Bone marrow smear: 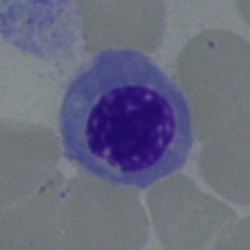Q: Which cell type is shown here?
A: Nucleated red cell.